Bone marrow aspirate smear · 250×250
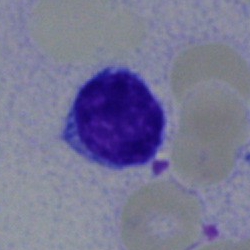
Q: What type of cell is this?
A: This is a lymphocyte.